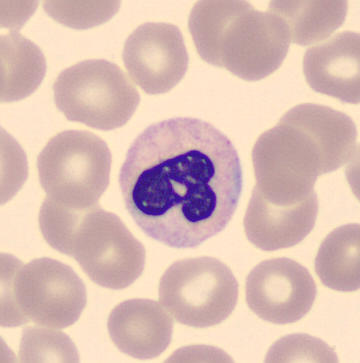 Preparation: Peripheral blood smear.

Identified as a neutrophil (band).